Bone marrow aspirate smear.
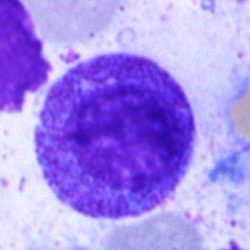

Q: What cell is this?
A: A progranulocyte.